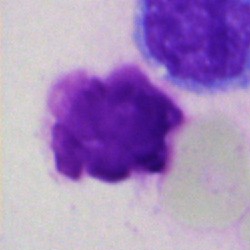

Classification = artefact.